Bone marrow smear — 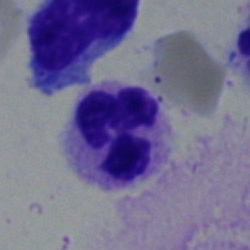 This is a polymorphonuclear neutrophil.